Pappenheim-stained. Bone marrow aspirate smear. Cropped around one cell — 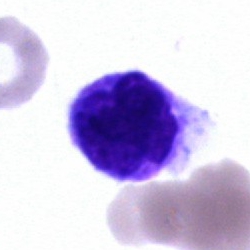
Cell: lymphocyte.